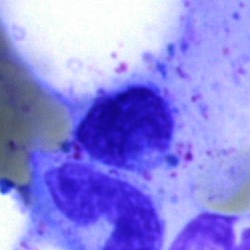 Morphology consistent with an artefact.